Bone marrow smear. May-Grünwald-Giemsa stain
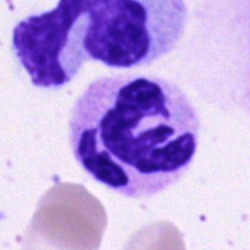
This is a segmented neutrophil.